Bone marrow aspirate smear. 250×250. Brightfield microscopy, 40× oil immersion: 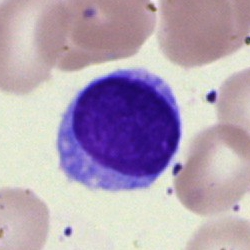
Morphology consistent with a lymphocyte.